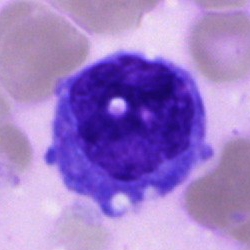{"cell_type": "monocyte", "lineage": "myeloid"}